Bone marrow smear:
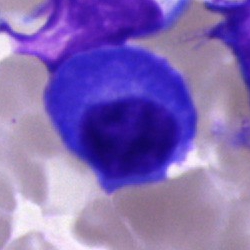 Plasma cell.